Bone marrow aspirate smear — 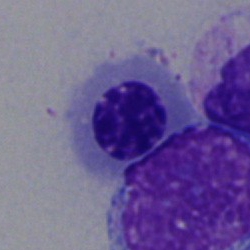 Normoblast.